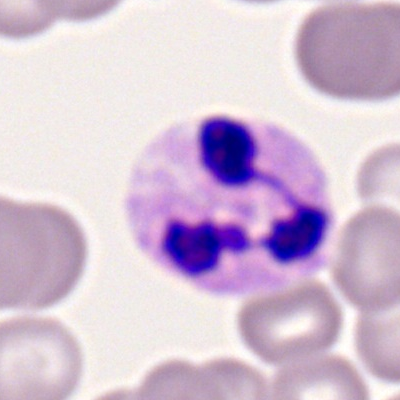 This is a segmented neutrophil.